Pappenheim-stained; bone marrow aspirate smear: 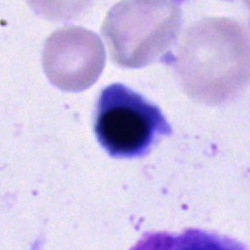
Cell: unidentifiable cell.